Single-cell crop. Bone marrow smear:
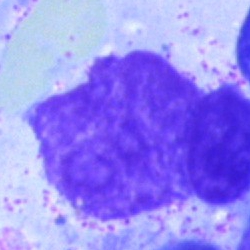

Showing an artefact.